Bone marrow smear: 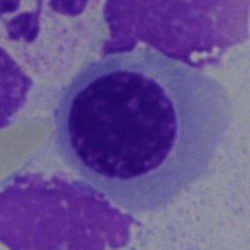

Cell at the center identified as an erythroblast.